Bone marrow smear; single-cell crop; May-Grünwald-Giemsa/Pappenheim stain:
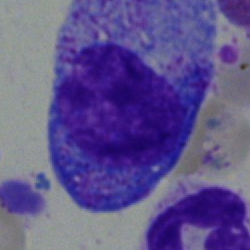
The cell shown is a promyelocyte.